Bone marrow aspirate smear; brightfield microscopy, 40× oil immersion — 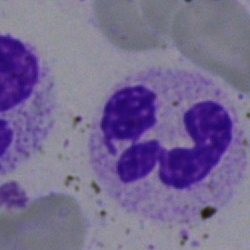
Cell at the center identified as a polymorphonuclear neutrophil.